Bone marrow smear: 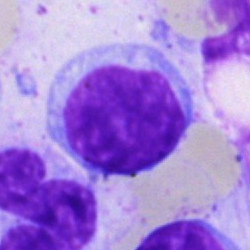
A lymphocyte.